Image size 250×250. Bone marrow smear. Cropped around one cell:
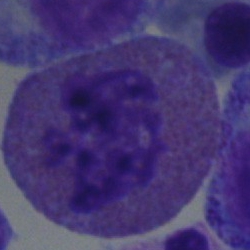This is an eosinophilic granulocyte.